MGG stain; CellaVision DM96 digital cell image; peripheral blood smear:
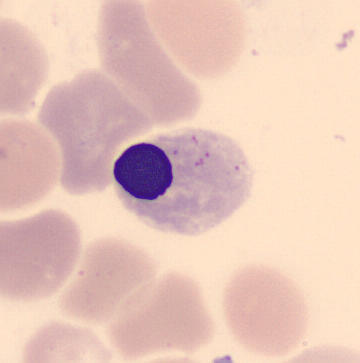 Q: What is the morphological classification of this cell?
A: This is an erythroblast.